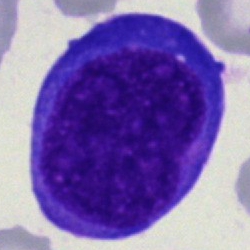Q: Which cell type is shown here?
A: A proerythroblast.